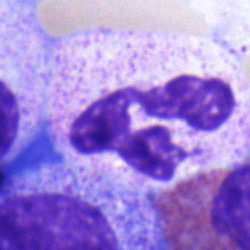Cell at the center identified as a polymorphonuclear neutrophil.